40× oil immersion. Bone marrow smear — 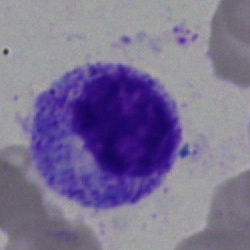
Cell at the center identified as a promyelocyte.